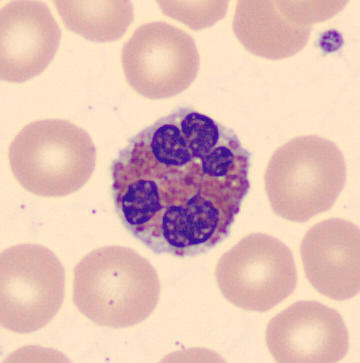
Eosinophil.

Acquisition: CellaVision DM96 digital cell image; peripheral blood smear.